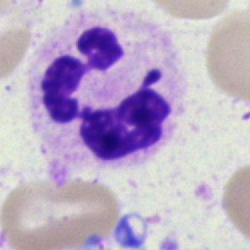
Q: What is the morphological classification of this cell?
A: Segmented neutrophil.